Bone marrow smear.
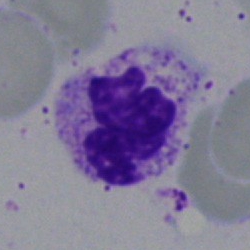

Morphological class: polymorphonuclear neutrophil.